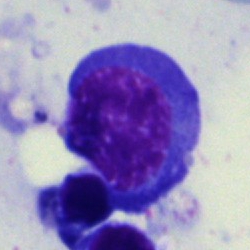Classification — nucleated red cell.